250 by 250 pixels · bone marrow smear.
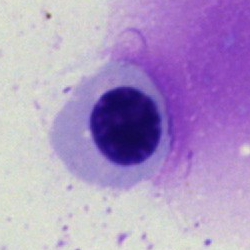
The cell type is erythroblast.